Bone marrow aspirate smear. 40× oil immersion. Cropped around one cell
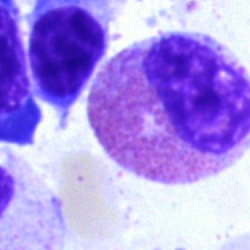

Cell: eosinophil.